Bone marrow aspirate smear. 40× objective, oil immersion.
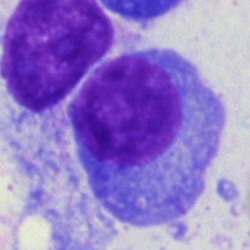

Specimen: bone marrow smear.
Cell type: plasmacyte.
Lineage: lymphoid.